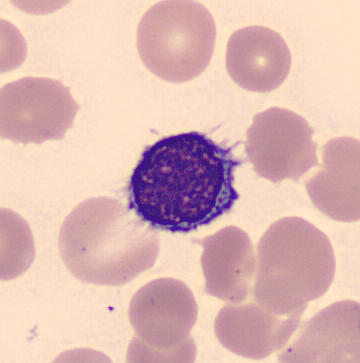Morphology — lymphocyte. CellaVision DM96 digital cell image · peripheral blood smear.